Bone marrow smear · 250×250:
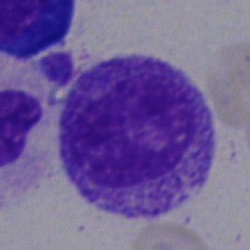
This is a myelocyte.